Bone marrow aspirate smear; 250×250: 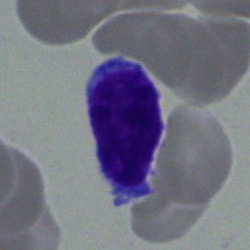 {"cell_type": "lymphocyte", "lineage": "lymphoid"}